250×250; bone marrow aspirate smear: 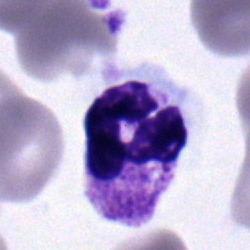

This is a segmented neutrophil.